Bone marrow smear
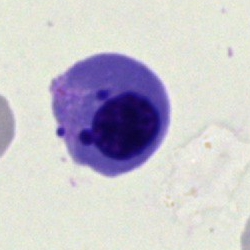
Morphological class — nucleated red cell.